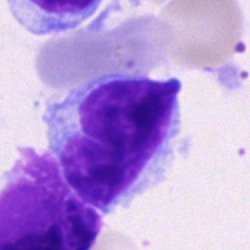{"cell_type": "lymphocyte"}